Bone marrow smear.
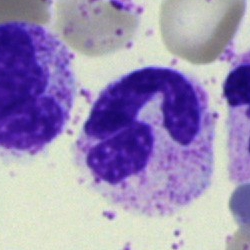 Q: Which cell type is shown here?
A: Segmented neutrophil.